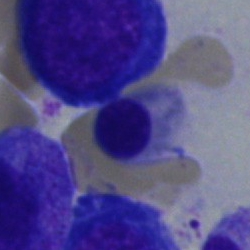 Cell type = nucleated red cell.